Brightfield, 40× oil-immersion objective · bone marrow smear:
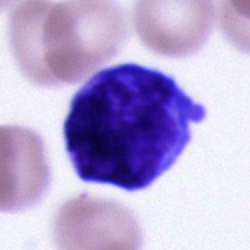

Unidentifiable cell.